Pappenheim-stained. Bone marrow smear
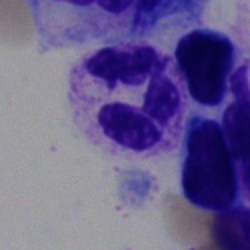Q: What is the morphological classification of this cell?
A: A polymorphonuclear neutrophil.